Image size 250×250 · bone marrow aspirate smear.
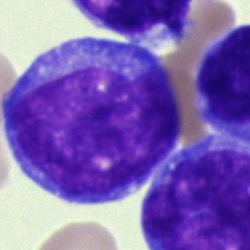

A blast cell.